Bone marrow smear · Pappenheim-stained: 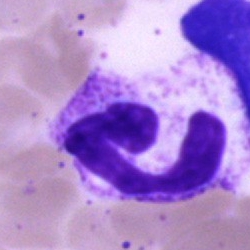

{"cell_type": "polymorphonuclear neutrophil", "lineage": "myeloid"}